Bone marrow smear — 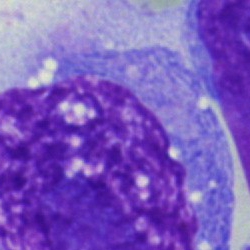
Q: What is shown here?
A: This is a blast.